Pappenheim-stained. Bone marrow aspirate smear
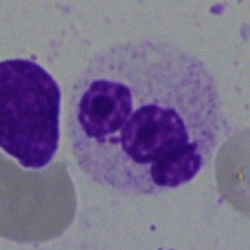
Polymorphonuclear neutrophil.